250 by 250 pixels. Bone marrow aspirate smear
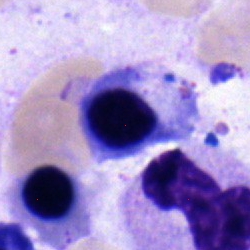A nucleated red blood cell.